Bone marrow smear
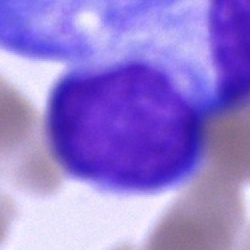Q: What cell is this?
A: Blast.